MGG-stained. Bone marrow smear — 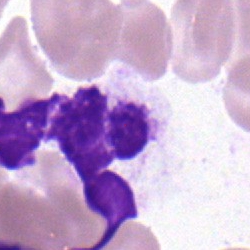
{"cell_type": "segmented neutrophil"}